Bone marrow smear — 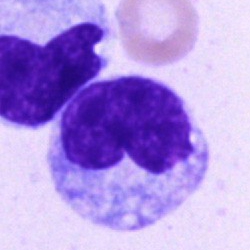 This is a monocyte.